Bone marrow aspirate smear. May-Grünwald-Giemsa stain. 250×250
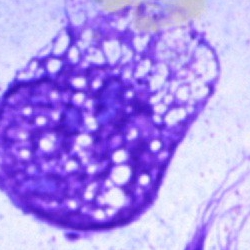Morphology consistent with an artifact.